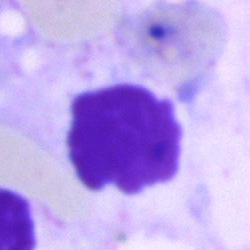 This is an artefact.